Bone marrow smear
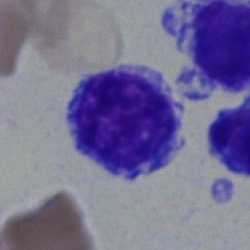
Morphology → lymphocyte.